Bone marrow aspirate smear:
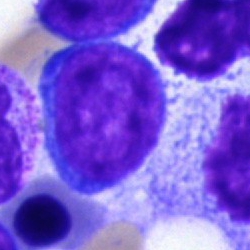

Specimen: bone marrow smear.
Morphological class: blast.